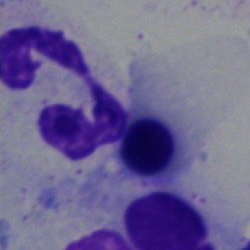

Cell = nucleated red blood cell.